Bone marrow smear · field centered on one cell:
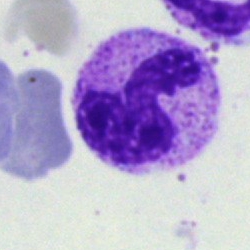
Classification = segmented neutrophil.